May-Grünwald-Giemsa/Pappenheim stain · image size 250×250 · bone marrow aspirate smear.
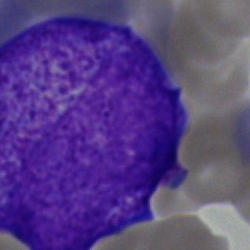Classification — blast cell.